Bone marrow smear; single-cell crop: 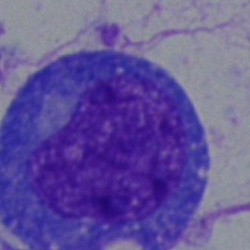 Cell type = blast cell.